Bone marrow aspirate smear
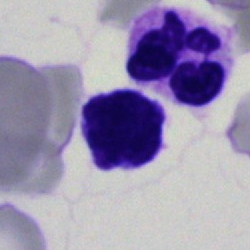 Morphological class: neutrophil (segmented).